Bone marrow aspirate smear: 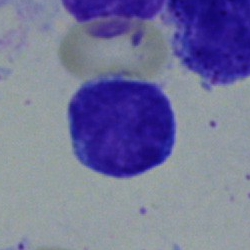

Morphological class = blast.